Bone marrow aspirate smear · Pappenheim-stained.
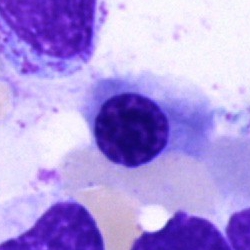 A nucleated red cell.